Bone marrow smear · brightfield microscopy, 40× oil immersion · May-Grünwald-Giemsa/Pappenheim stain:
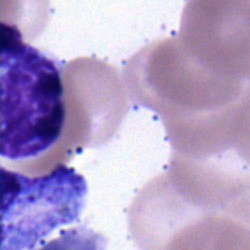
This is a segmented neutrophil.